250×250 px. Bone marrow smear. Cell of interest centered in the field: 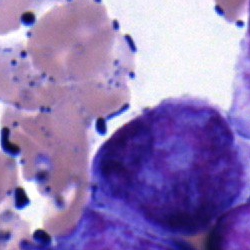{"cell_type": "blast"}